Peripheral blood smear:
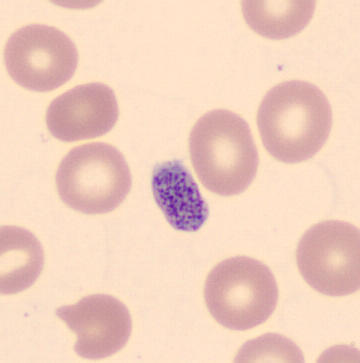

The cell type is thrombocyte.